250 by 250 pixels · bone marrow smear · May-Grünwald-Giemsa stain — 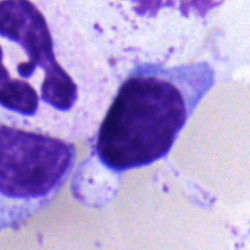
Showing a lymphocyte.